Bone marrow aspirate smear
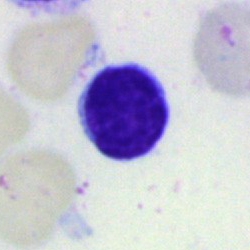Morphology → lymphocyte.